Bone marrow aspirate smear.
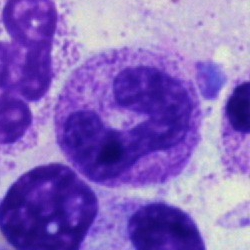
A stab cell.